Bone marrow aspirate smear. Field centered on one cell:
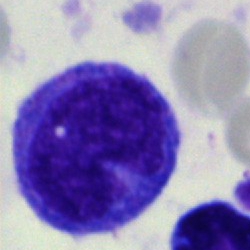 Monocyte.